Peripheral blood film; 100× oil immersion; 400×400 px.
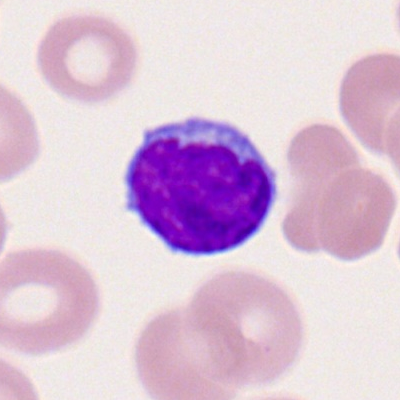 This is a lymphocyte.